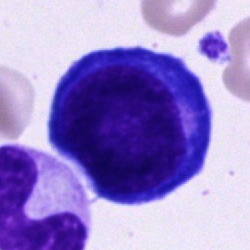Q: Which cell type is shown here?
A: This is a pronormoblast.